Field centered on one cell; bone marrow aspirate smear.
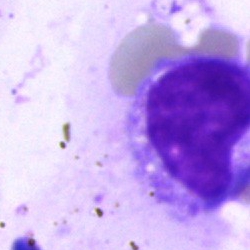 Artefact.